Bone marrow smear · Pappenheim-stained · brightfield microscopy, 40× oil immersion:
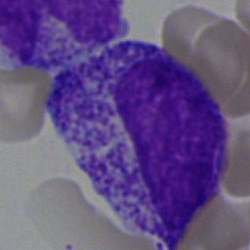

{"cell_type": "myelocyte", "lineage": "myeloid"}